Bone marrow aspirate smear: 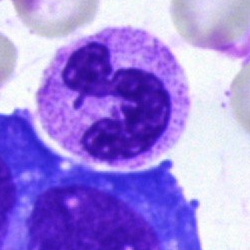Classification: neutrophil (segmented).